Bone marrow smear:
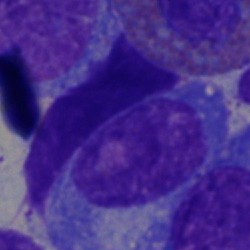
Impression — plasmacyte.